Bone marrow aspirate smear · 40× objective, oil immersion:
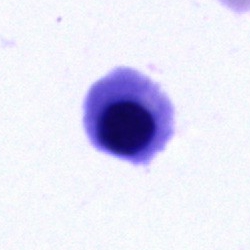Classification: nucleated red blood cell.